Peripheral blood film: 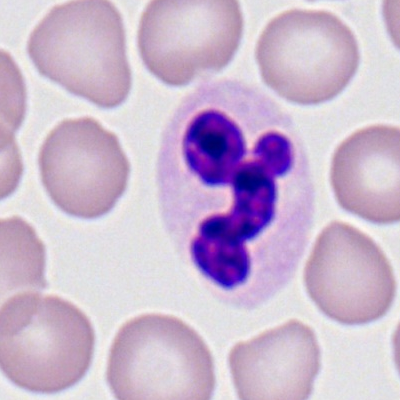
Cell type: segmented neutrophil.